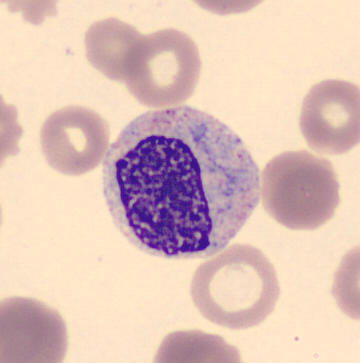
Q: What is this?
A: This is a metamyelocyte.

360×363. Peripheral blood film.